Bone marrow smear · field centered on one cell — 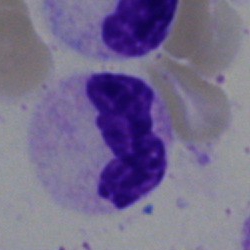

Morphology consistent with a neutrophil (segmented).